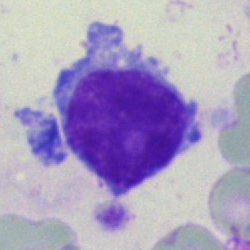Q: What cell is this?
A: It is a lymphocyte.